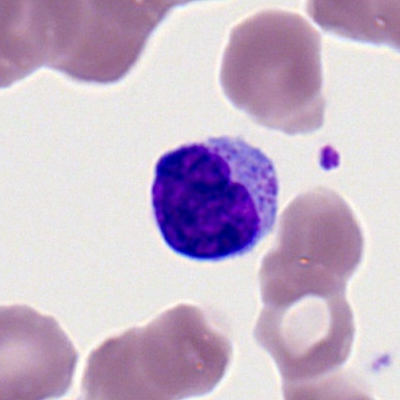

Specimen: peripheral blood film.
Cell: typical lymphocyte.
Lineage: lymphoid.